Image size 250×250 · bone marrow smear · brightfield, 40× oil-immersion objective:
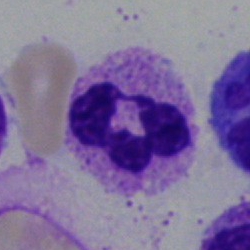
Q: What is shown here?
A: Polymorphonuclear neutrophil.